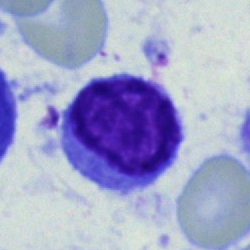

Single-cell crop from a bone marrow smear: lymphocyte.